Bone marrow smear: 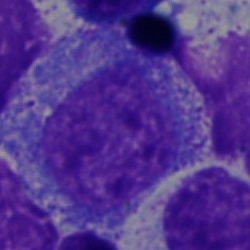Specimen: bone marrow smear.
Classification: progranulocyte.